Bone marrow smear. May-Grünwald-Giemsa stain. Brightfield microscopy, 40× oil immersion — 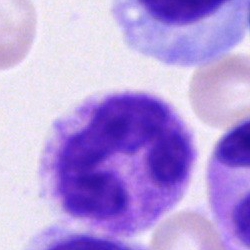

Q: Identify the cell.
A: Polymorphonuclear neutrophil.